Bone marrow smear:
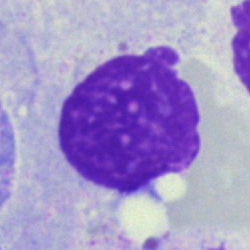Morphology consistent with an artefact.